Bone marrow aspirate smear.
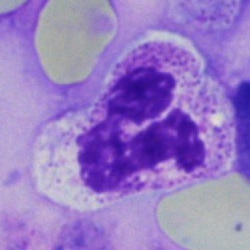
Classification: polymorphonuclear neutrophil.